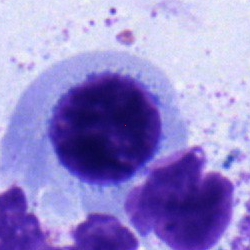Cell at the center identified as a normoblast.